Bone marrow smear:
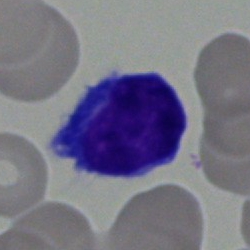 Morphological class = lymphocyte.